Bone marrow aspirate smear.
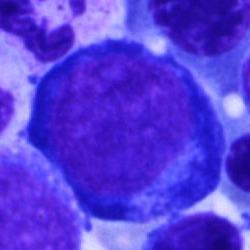Morphology consistent with a proerythroblast.